Bone marrow aspirate smear; 250×250:
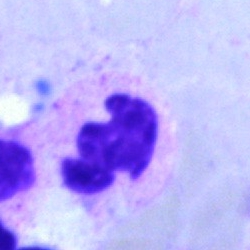 Q: Identify the cell.
A: This is a neutrophil (segmented).